40× objective, oil immersion. Bone marrow aspirate smear: 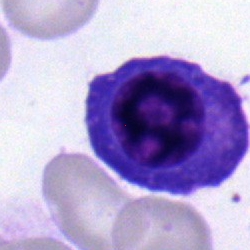{"cell_type": "plasmacyte", "lineage": "lymphoid"}